Peripheral blood film.
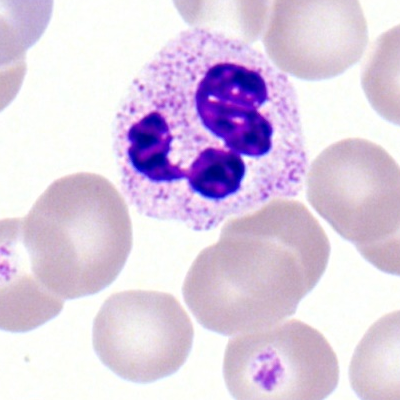
Impression — polymorphonuclear neutrophil.